Bone marrow aspirate smear · 250×250 px.
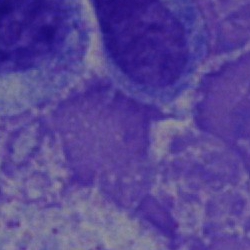

Specimen: bone marrow aspirate smear.
Morphological class: artifact.